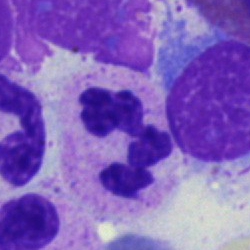 Impression → polymorphonuclear neutrophil.